Peripheral blood smear. Cropped around one cell — 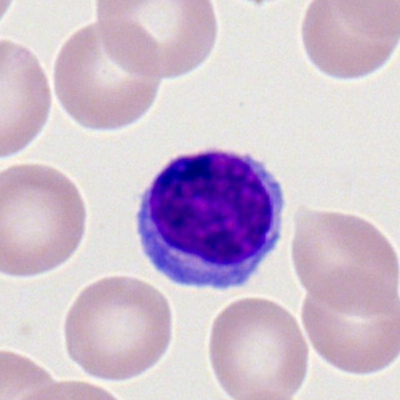 Lymphocyte.